Bone marrow smear.
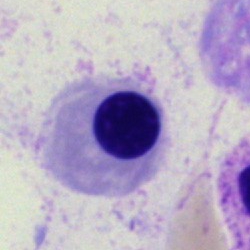 Impression → nucleated red blood cell.